Bone marrow aspirate smear: 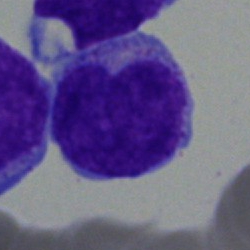 A monocyte.